Bone marrow aspirate smear
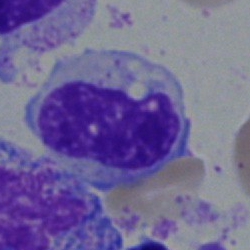 Showing a monocyte.